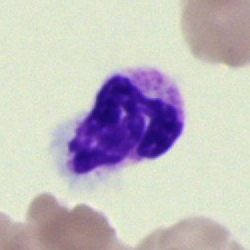

Cell at the center identified as a segmented neutrophil.